Brightfield microscopy, 40× oil immersion. Bone marrow aspirate smear.
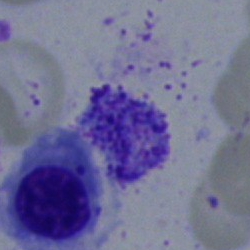 Impression — nucleated red cell.